Field centered on one cell · 40× objective, oil immersion · bone marrow aspirate smear
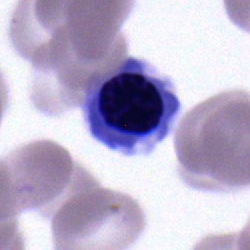 Specimen: bone marrow smear.
Morphological class: erythroblast.
Lineage: erythroid.